Peripheral blood film — 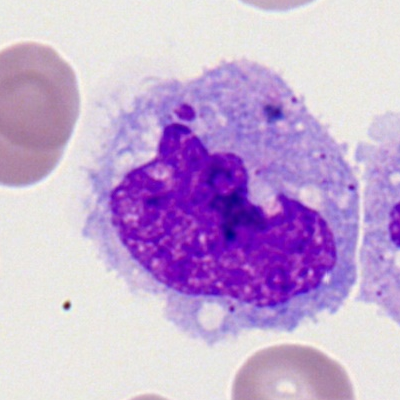Morphology → monocyte.